Bone marrow aspirate smear:
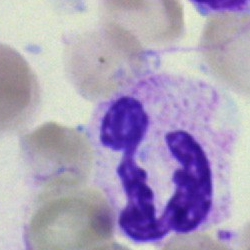Neutrophil (segmented).